Bone marrow smear
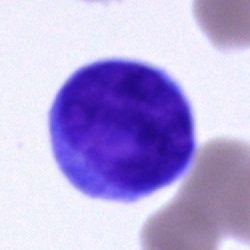 Cell type — blast.